Bone marrow smear
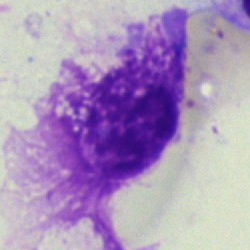

Classification: artefact.